Bone marrow smear: 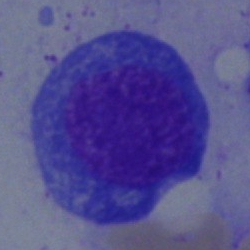This is a nucleated red blood cell.